Bone marrow aspirate smear: 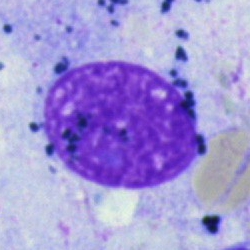

{"cell_type": "artifact"}